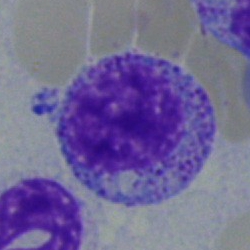 Cell: myelocyte.